Bone marrow smear · cell of interest centered in the field
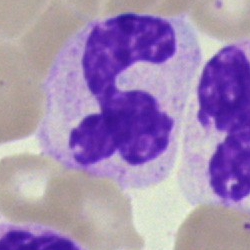

Cell at the center identified as a segmented neutrophil.